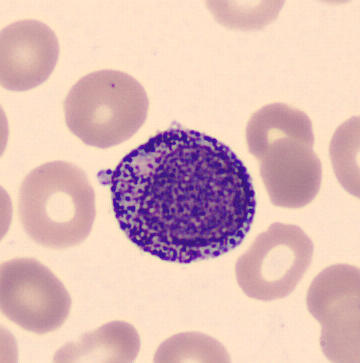Cell: progranulocyte.